Bone marrow aspirate smear:
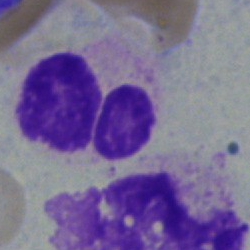

Showing a segmented neutrophil.